Bone marrow aspirate smear; brightfield, 40× oil-immersion objective — 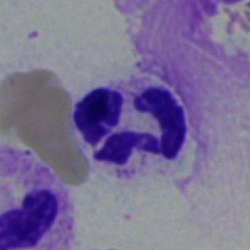 Q: Which cell type is shown here?
A: It is a polymorphonuclear neutrophil.